Bone marrow aspirate smear.
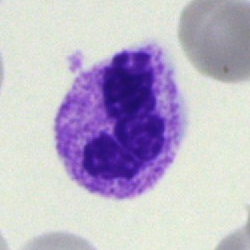 The cell shown is a neutrophil (segmented).